Bone marrow smear:
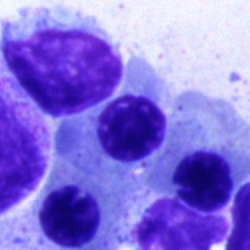
Morphology consistent with an erythroblast.